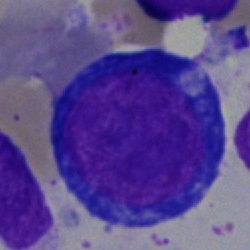 Impression — pronormoblast.